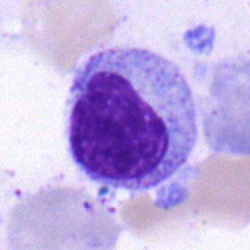
Bone marrow aspirate smear, cell at the center — lymphocyte.